250×250 px · cropped around one cell · bone marrow smear
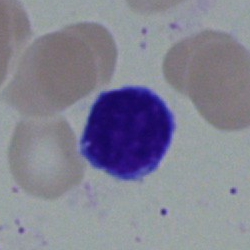

Classification: lymphocyte.